Cropped around one cell. Bone marrow smear. Brightfield microscopy, 40× oil immersion.
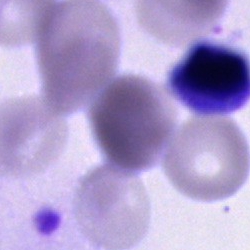
Unidentifiable cell.